250×250 · 40× objective, oil immersion · bone marrow smear
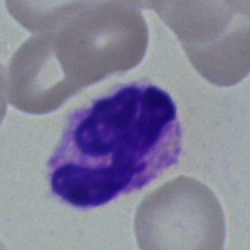The cell type is polymorphonuclear neutrophil.